Bone marrow aspirate smear. May-Grünwald-Giemsa stain. Cell of interest centered in the field:
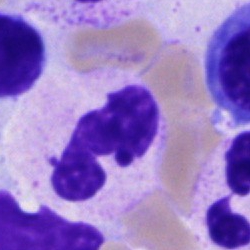

Morphological class — neutrophil (segmented).